Bone marrow smear; MGG-stained: 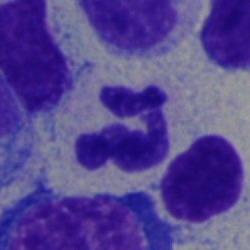
Q: What is the morphological classification of this cell?
A: Neutrophil (segmented).